Peripheral blood film: 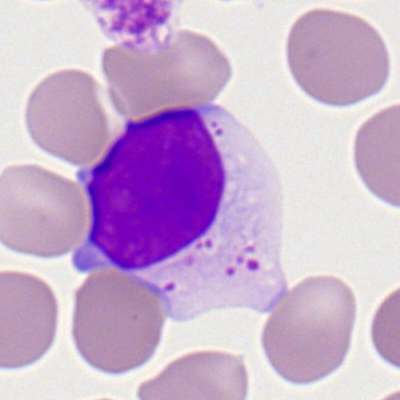

Typical lymphocyte.